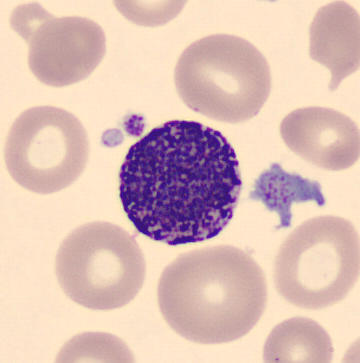

Image: Single-cell crop. Peripheral blood film.

The cell shown is a basophil.